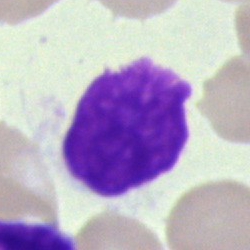
Morphology — artifact.